Bone marrow smear: 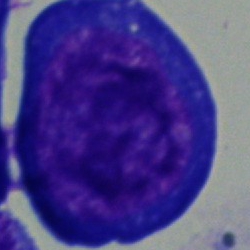 A proerythroblast.